MGG-stained · bone marrow smear:
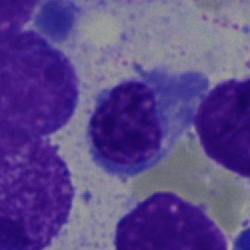Specimen: bone marrow aspirate smear.
Cell: normoblast.